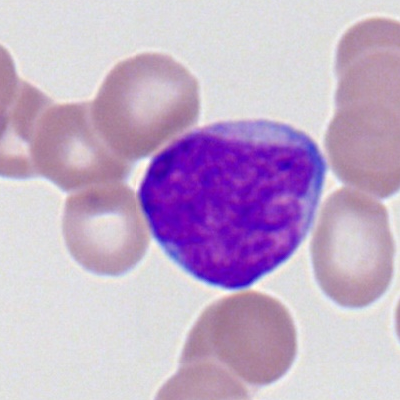

The classification is myeloblast.